Bone marrow smear · brightfield microscopy, 40× oil immersion: 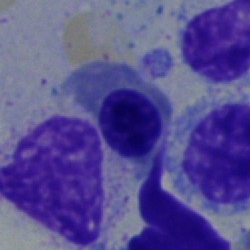 The morphological class is erythroblast.